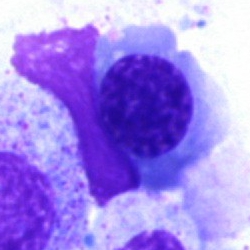
Impression — nucleated red blood cell.